Bone marrow smear · brightfield, 40× oil-immersion objective · May-Grünwald-Giemsa stain — 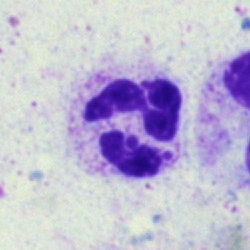Cell at the center identified as a segmented neutrophil.